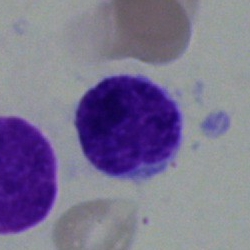
Q: What type of cell is this?
A: It is a lymphocyte.